Bone marrow smear — 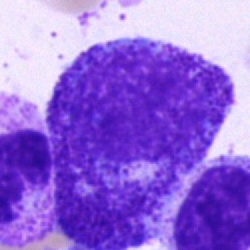

Q: What is shown here?
A: It is a progranulocyte.